Bone marrow smear: 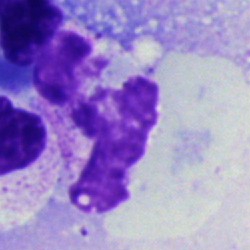 {"cell_type": "artefact"}